Bone marrow smear.
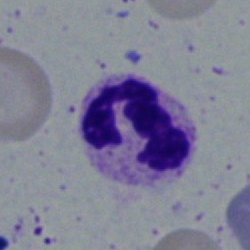

The cell shown is a neutrophil (segmented).